May-Grünwald-Giemsa/Pappenheim stain; bone marrow aspirate smear:
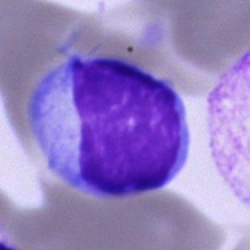

Specimen: bone marrow smear.
Classification: lymphocyte.
Lineage: lymphoid.